Peripheral blood film: 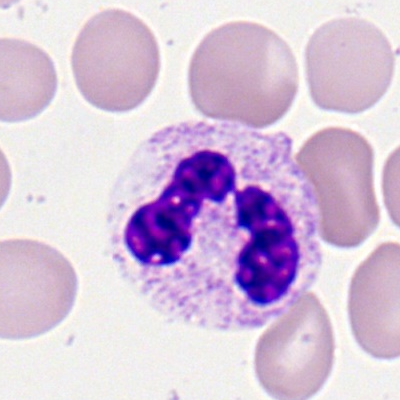Polymorphonuclear neutrophil.